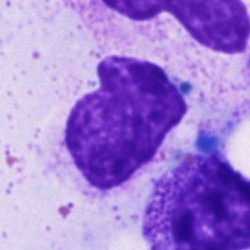Artefact.